Brightfield microscopy, 40× oil immersion; bone marrow smear
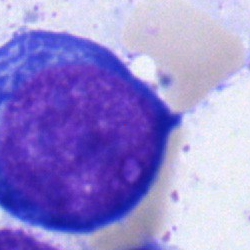
The morphological class is pronormoblast.